Bone marrow smear · brightfield microscopy, 40× oil immersion · 250×250 — 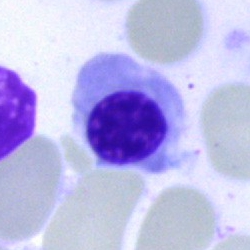Cell: nucleated red cell.